Image size 250×250. Bone marrow smear: 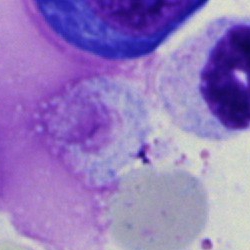 Specimen: bone marrow smear.
Classification: artefact.